Peripheral blood smear · image size 400×400.
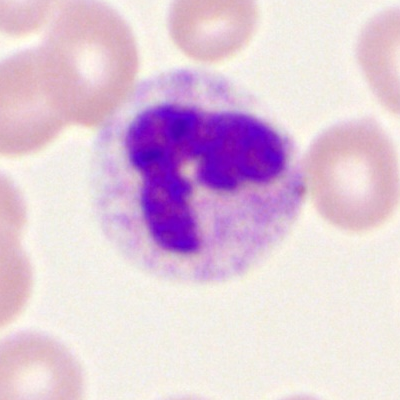The cell shown is a segmented neutrophil.